Bone marrow smear; May-Grünwald-Giemsa stain — 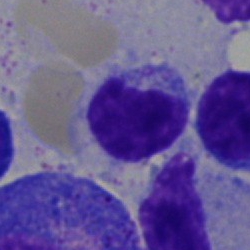
Morphology → lymphocyte.